Bone marrow aspirate smear:
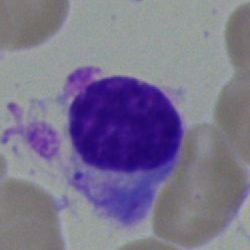

Specimen: bone marrow smear.
Morphological class: plasma cell.
Lineage: lymphoid.